Bone marrow smear: 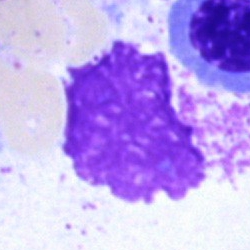

Morphology consistent with an artefact.